Bone marrow aspirate smear. May-Grünwald-Giemsa/Pappenheim stain.
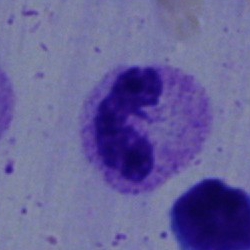

This is a neutrophil (band).